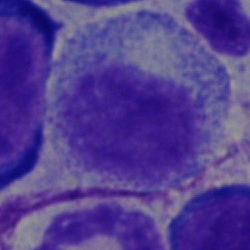Cell — myelocyte.